Peripheral blood film.
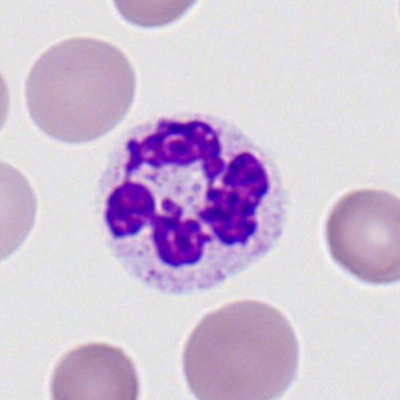 Specimen: peripheral blood film.
Classification: segmented neutrophil.
Lineage: myeloid.